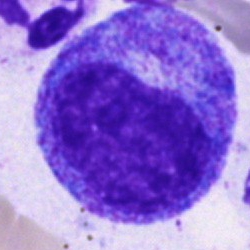Specimen: bone marrow smear.
Morphological class: progranulocyte.
Lineage: myeloid.